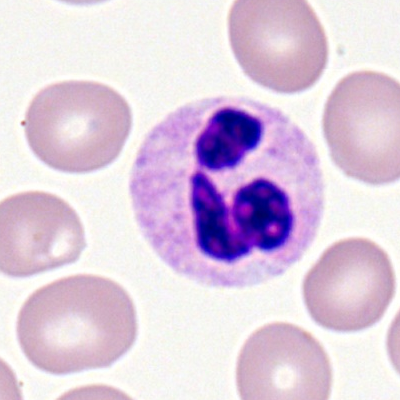 The classification is neutrophil (segmented).